Field centered on one cell; bone marrow smear: 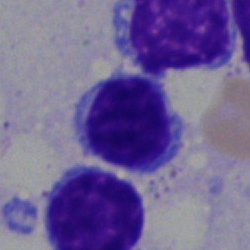The cell is lymphocyte.